Romanowsky stain; peripheral blood film: 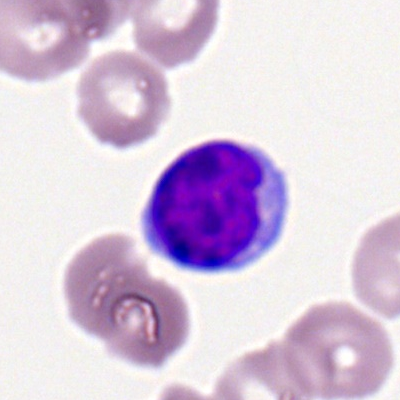Showing a typical lymphocyte.